Bone marrow smear.
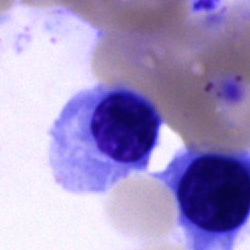
The classification is nucleated red cell.